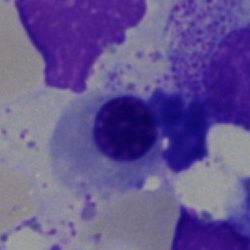Q: What is shown here?
A: Erythroblast.